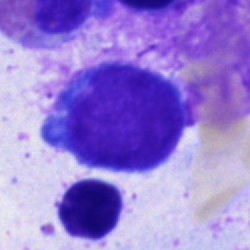

Q: What cell is this?
A: A blast.